Bone marrow smear — 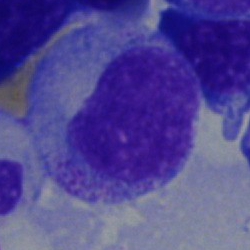The cell is myelocyte.